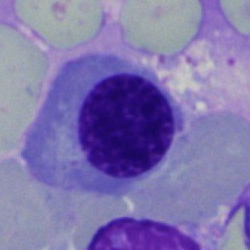Classification — erythroblast.